40× oil immersion · cell of interest centered in the field · bone marrow smear: 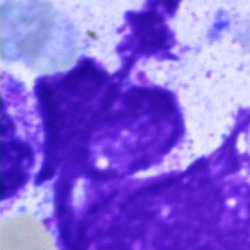 Morphology → artifact.